Bone marrow smear.
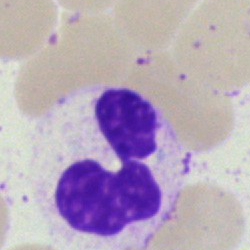

Classification = segmented neutrophil.